Pappenheim-stained. Bone marrow aspirate smear:
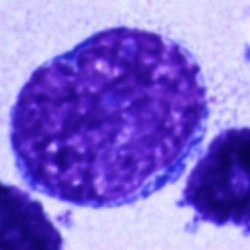
Q: What is shown here?
A: A blast.